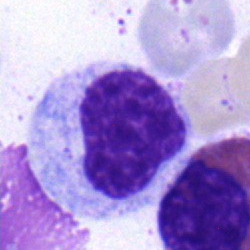 Classification: myelocyte.